Bone marrow aspirate smear: 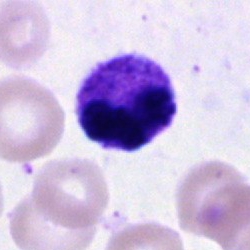Specimen: bone marrow aspirate smear.
Classification: metamyelocyte.